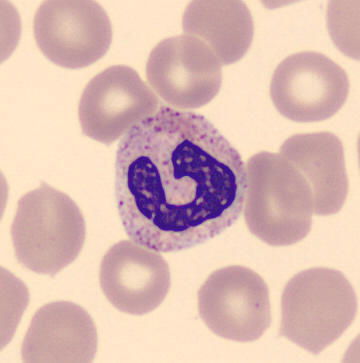Morphology → stab cell.